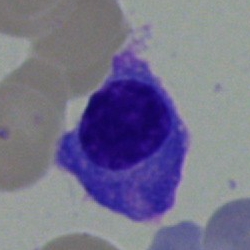

Q: What cell is this?
A: Plasmacyte.